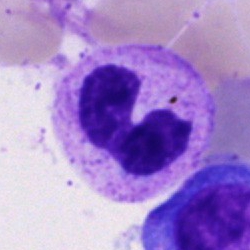Impression — band neutrophil.